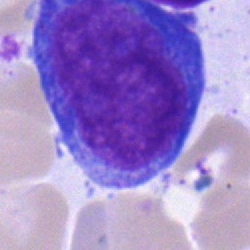 Bone marrow smear showing a proerythroblast.